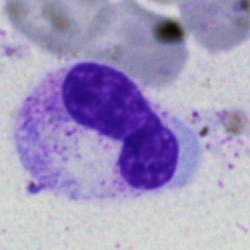 Q: Which cell type is shown here?
A: Band neutrophil.